Cell of interest centered in the field · bone marrow smear · MGG-stained: 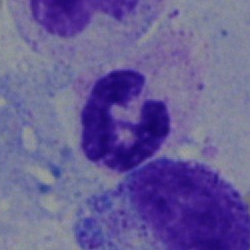 Morphology consistent with a polymorphonuclear neutrophil.